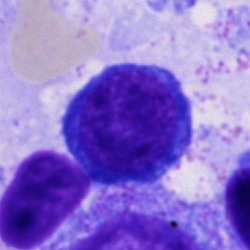 {"cell_type": "erythroblast", "lineage": "erythroid"}